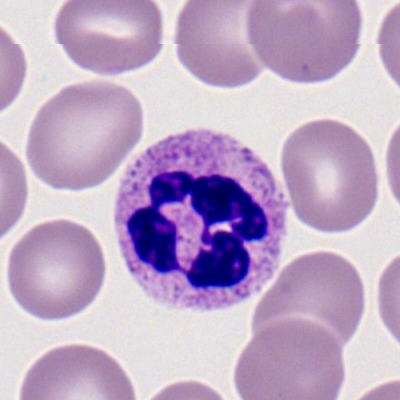

Q: What is the morphological classification of this cell?
A: A segmented neutrophil.